Cropped around one cell. Bone marrow smear. 250×250: 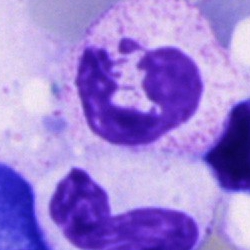The cell shown is a segmented neutrophil.